Bone marrow smear.
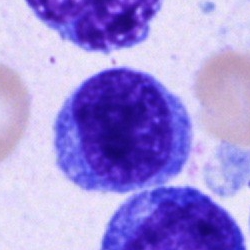Cell type: blast.